250 by 250 pixels. Brightfield microscopy, 40× oil immersion. Bone marrow smear.
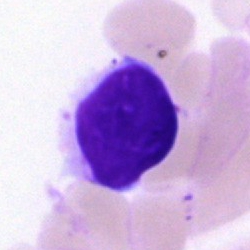

Morphology consistent with an artifact.